Brightfield microscopy, 40× oil immersion · bone marrow smear — 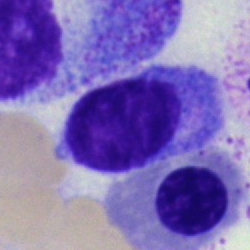

Specimen: bone marrow aspirate smear.
Morphological class: lymphocyte.